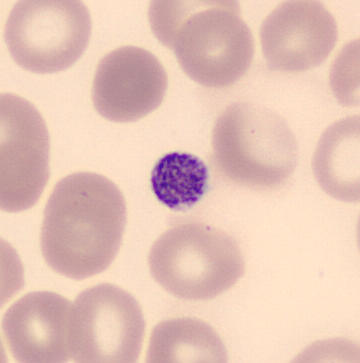
A thrombocyte.

Acquisition: Peripheral blood film.